Cell of interest centered in the field · bone marrow aspirate smear · brightfield, 40× oil-immersion objective: 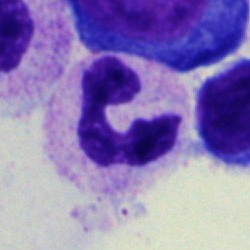 Morphological class — polymorphonuclear neutrophil.